Bone marrow aspirate smear:
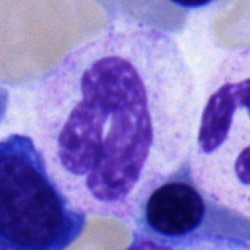 Specimen: bone marrow smear.
Morphological class: neutrophil (segmented).